Bone marrow smear:
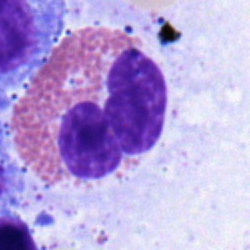 The cell shown is an eosinophilic granulocyte.